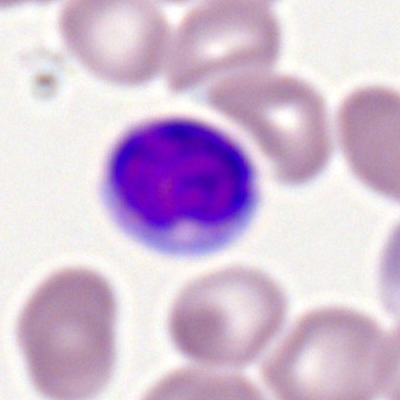Cell at the center identified as a lymphocyte.